Pappenheim-stained · bone marrow aspirate smear.
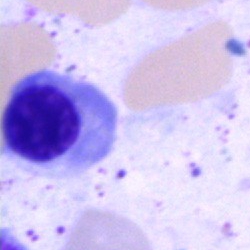 An erythroblast.